Bone marrow smear — 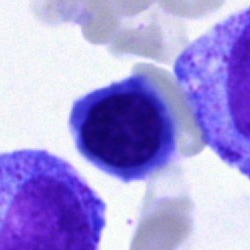
Q: Which cell type is shown here?
A: Erythroblast.